Bone marrow aspirate smear.
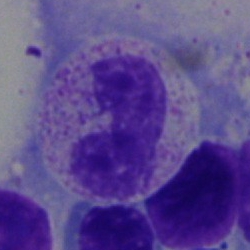 Q: What cell is this?
A: It is a band-form neutrophil.